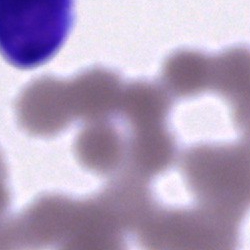
Single-cell crop from a bone marrow smear: artifact.